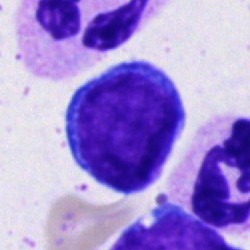Morphology → lymphocyte.